Bone marrow smear:
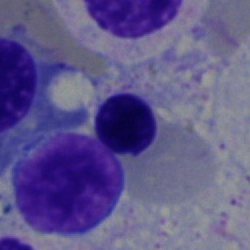

Showing a normoblast.